Bone marrow smear:
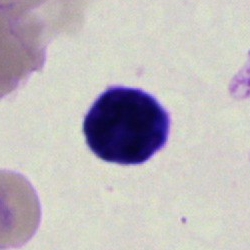

Impression — artefact.